Bone marrow aspirate smear.
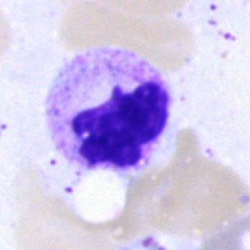

Morphology — segmented neutrophil.